Romanowsky-type stain; M8 digital microscope (Precipoint), 100× oil immersion; peripheral blood smear.
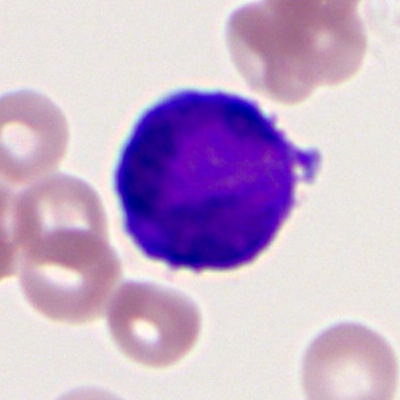

Morphology consistent with a myeloblast.